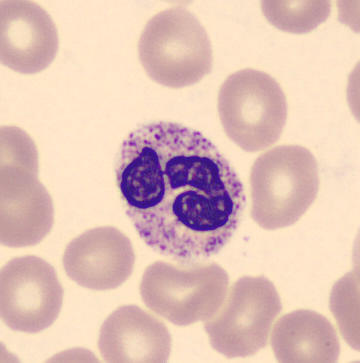
Morphology — polymorphonuclear neutrophil. May-Grünwald-Giemsa-stained · peripheral blood film.